MGG-stained. Bone marrow smear.
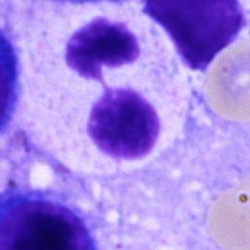
Morphology → segmented neutrophil.